Bone marrow smear.
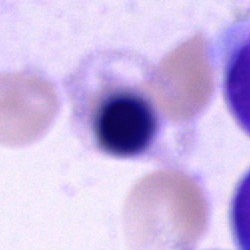

This is an erythroblast.